Bone marrow aspirate smear; 250×250:
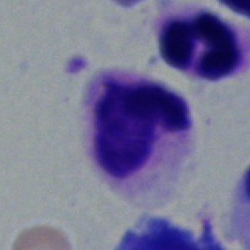
Classification = band-form neutrophil.